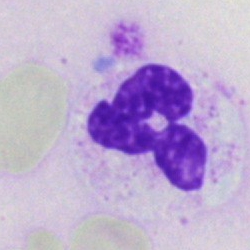

Impression → segmented neutrophil.